250 by 250 pixels. Bone marrow aspirate smear
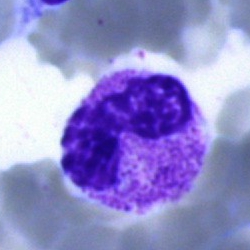

{"cell_type": "neutrophil (segmented)", "lineage": "myeloid"}